Bone marrow aspirate smear; brightfield microscopy, 40× oil immersion — 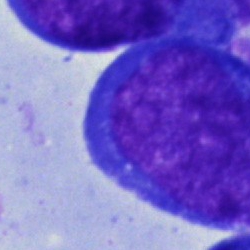 Morphological class — blast.